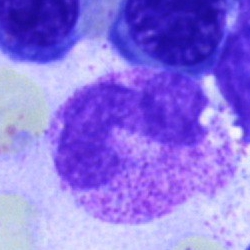

Bone marrow aspirate smear, cell at the center — stab cell.